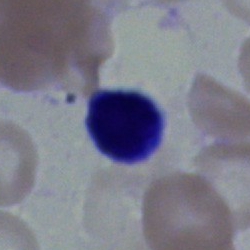 Q: What cell is this?
A: Lymphocyte.